Single-cell crop. Bone marrow aspirate smear. Image size 250×250: 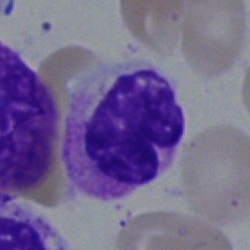

Q: What is shown here?
A: This is a segmented neutrophil.